Peripheral blood smear. M8 digital microscope (Precipoint), 100× oil immersion — 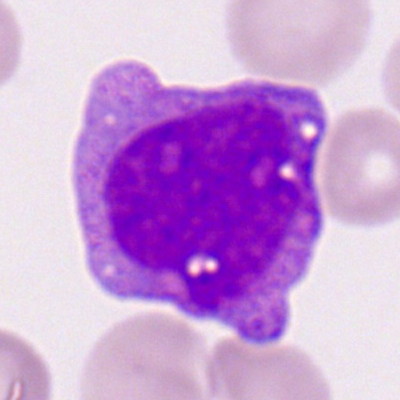 Q: Which cell type is shown here?
A: This is a monocyte.